Bone marrow smear: 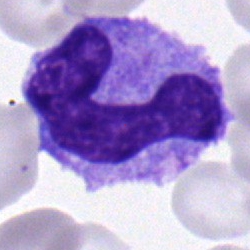

Specimen: bone marrow aspirate smear.
Cell: stab cell.
Lineage: myeloid.